Bone marrow aspirate smear · 250×250 px · field centered on one cell
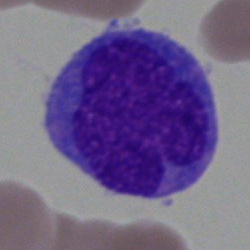
Specimen: bone marrow aspirate smear.
Cell type: blast cell.